Bone marrow smear. 250 by 250 pixels. Cell of interest centered in the field.
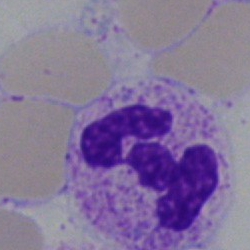

Classification — polymorphonuclear neutrophil.